40× oil immersion. Bone marrow smear. May-Grünwald-Giemsa stain — 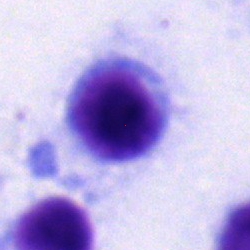

Cell: lymphocyte.